Bone marrow aspirate smear · 250×250:
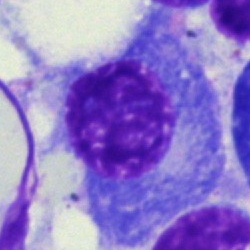

Morphology consistent with a plasmacyte.